Bone marrow smear:
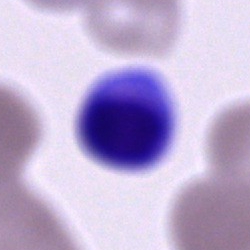

{"cell_type": "unidentifiable cell"}